Bone marrow aspirate smear · brightfield, 40× oil-immersion objective · 250 by 250 pixels:
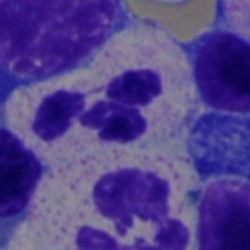

Q: What type of cell is this?
A: A segmented neutrophil.